Brightfield, 40× oil-immersion objective · bone marrow aspirate smear · May-Grünwald-Giemsa stain — 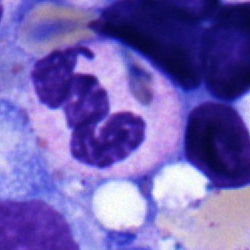
Specimen: bone marrow smear.
Cell type: segmented neutrophil.